250 by 250 pixels. Bone marrow aspirate smear. Brightfield microscopy, 40× oil immersion
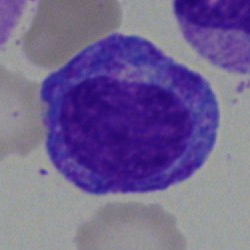Cell type = promyelocyte.